Bone marrow aspirate smear.
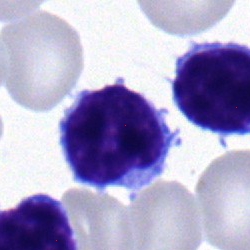
Q: What type of cell is this?
A: A lymphocyte.